Cropped around one cell · Pappenheim-stained · bone marrow smear.
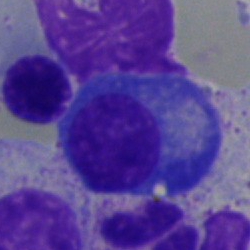Q: What cell is this?
A: A plasmacyte.